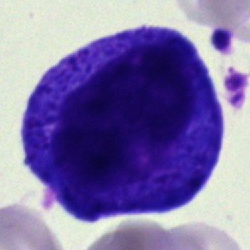Single-cell crop from a bone marrow smear: promyelocyte.